M8 digital microscope (Precipoint), 100× oil immersion; Romanowsky-stained; peripheral blood film
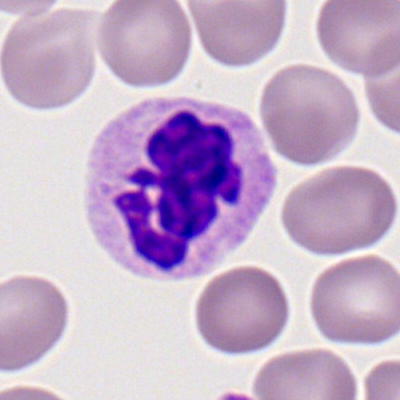

Cell: neutrophil (segmented).